Bone marrow aspirate smear · 250 by 250 pixels.
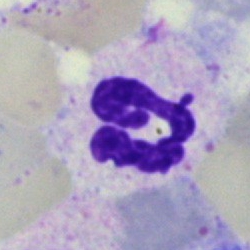
The cell shown is a neutrophil (segmented).